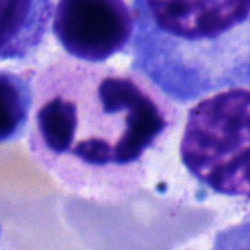{"cell_type": "polymorphonuclear neutrophil"}